Bone marrow smear — 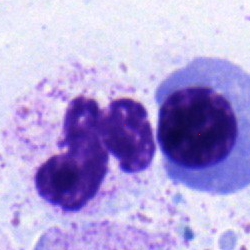
Morphology consistent with a neutrophil (segmented).